Bone marrow smear: 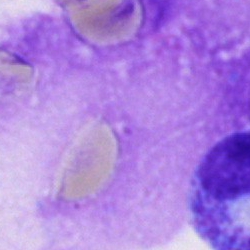
The cell shown is an artefact.